Bone marrow aspirate smear; 250×250 — 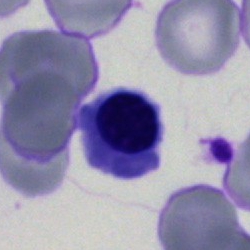

Specimen: bone marrow smear.
Cell type: erythroblast.
Lineage: erythroid.